Bone marrow smear
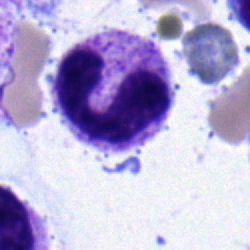

Cell type: band neutrophil.